Bone marrow smear; brightfield microscopy, 40× oil immersion: 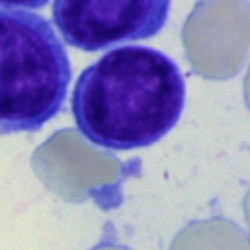Lymphocyte.